Bone marrow aspirate smear; brightfield, 40× oil-immersion objective — 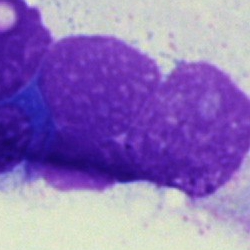

Showing an artefact.